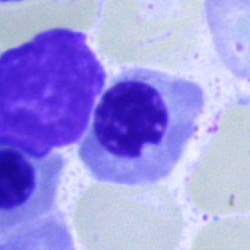 Cell type: erythroblast.